Brightfield, 40× oil-immersion objective · Pappenheim-stained · bone marrow smear
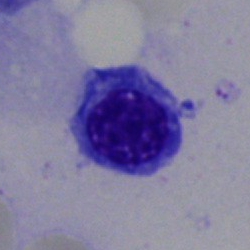 Cell type — nucleated red blood cell.